Bone marrow smear; 40× objective, oil immersion — 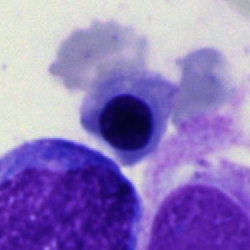Impression → normoblast.